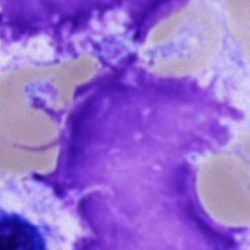Specimen: bone marrow aspirate smear.
Classification: artefact.